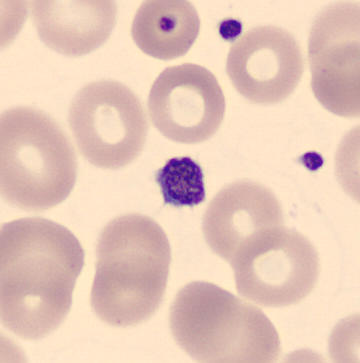

Q: What is this?
A: Platelet.